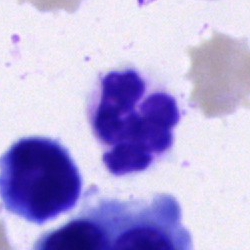

This is a polymorphonuclear neutrophil.